400 by 400 pixels · peripheral blood film · 100× oil immersion.
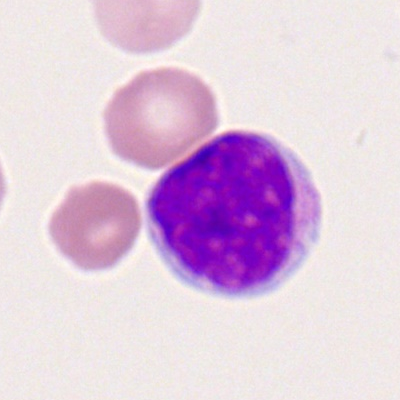 Showing a typical lymphocyte.